May-Grünwald-Giemsa stain. Bone marrow aspirate smear: 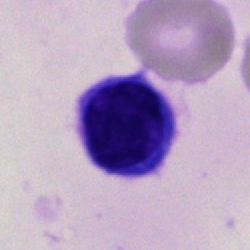{"cell_type": "lymphocyte"}